Bone marrow smear:
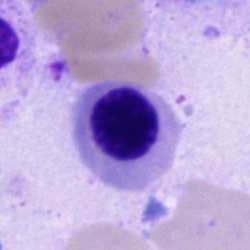Specimen: bone marrow smear.
Cell type: normoblast.
Lineage: erythroid.